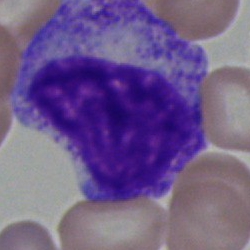 Morphological class = myelocyte.